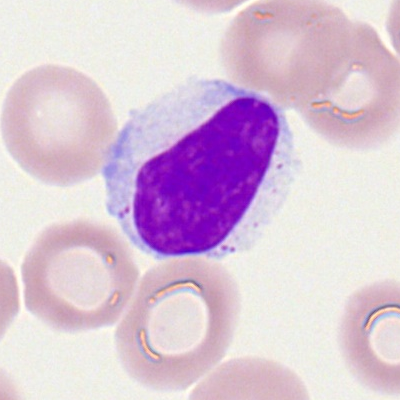

Q: What is the morphological classification of this cell?
A: It is a lymphocyte.